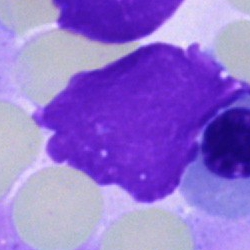Showing an artifact.